Brightfield, 40× oil-immersion objective. Bone marrow smear
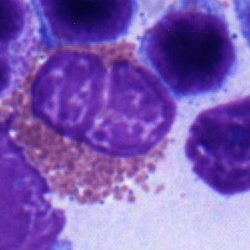
Morphology → eosinophil.